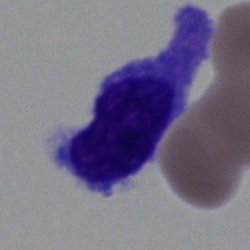

Bone marrow smear showing a blast cell.